Bone marrow aspirate smear:
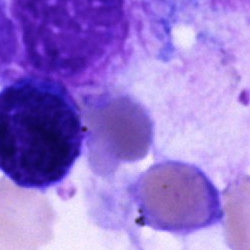
Classification — artifact.